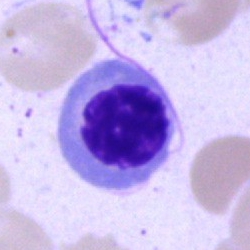Classification — nucleated red cell.